Bone marrow aspirate smear.
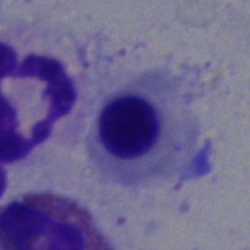

Specimen: bone marrow aspirate smear.
Classification: erythroblast.
Lineage: erythroid.